Bone marrow aspirate smear: 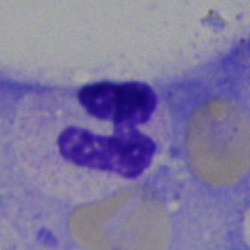 The cell shown is a neutrophil (segmented).